Bone marrow smear:
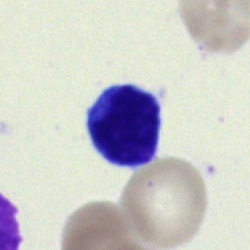

Cell = lymphocyte.